Bone marrow aspirate smear: 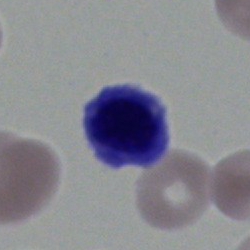
Impression → lymphocyte.